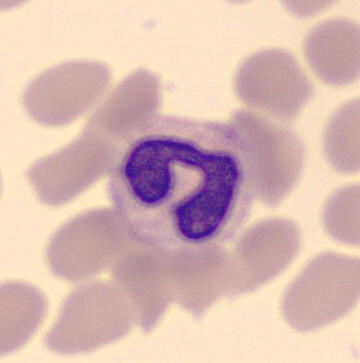Morphological class = polymorphonuclear neutrophil.
360 by 363 pixels. Peripheral blood smear. MGG-stained.